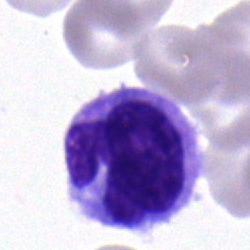Classification = monocyte.